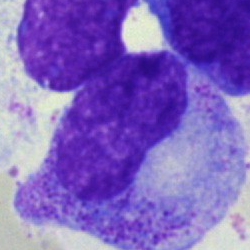 Specimen: bone marrow aspirate smear.
Classification: promyelocyte.
Lineage: myeloid.